Bone marrow aspirate smear
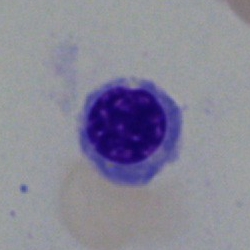Morphology → normoblast.